Bone marrow aspirate smear: 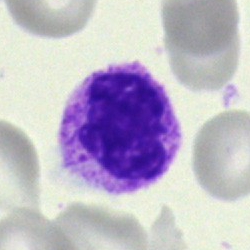

Impression → basophilic granulocyte.